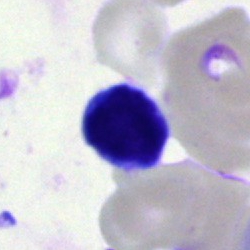
Morphology consistent with a lymphocyte.